Bone marrow smear.
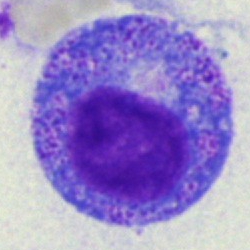 Cell at the center identified as a promyelocyte.